Bone marrow aspirate smear · 250×250:
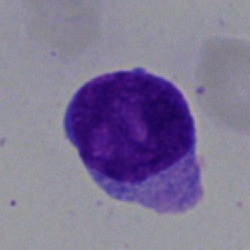

Blast cell.